Bone marrow smear; 250×250: 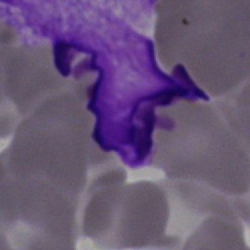
Cell type = artefact.